Bone marrow aspirate smear. MGG-stained. 250×250
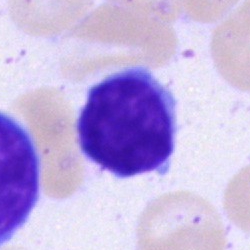

A lymphocyte.